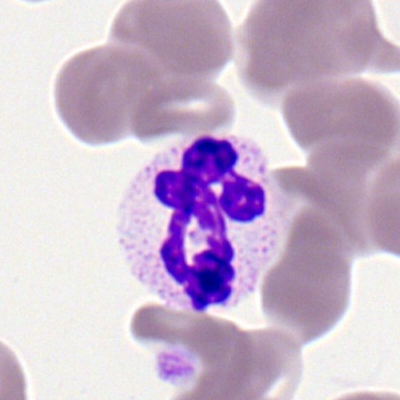Morphological class = neutrophil (segmented).